Bone marrow smear: 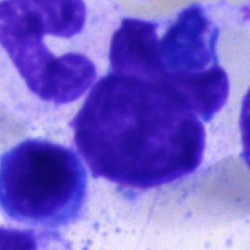
Morphology — artifact.